Bone marrow smear · 40× objective, oil immersion
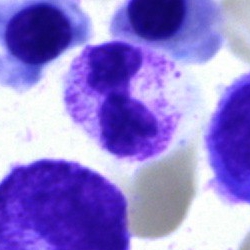

A segmented neutrophil.